Bone marrow smear · cropped around one cell · Pappenheim-stained: 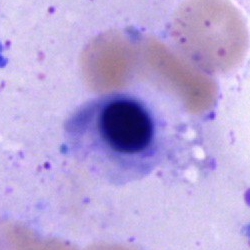 Q: What is shown here?
A: A nucleated red blood cell.